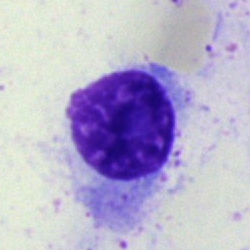
Bone marrow smear showing an artefact.